Cell of interest centered in the field; bone marrow smear; 250×250.
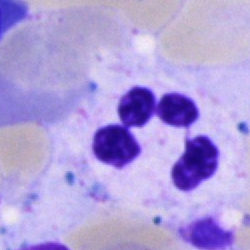
The cell shown is a polymorphonuclear neutrophil.